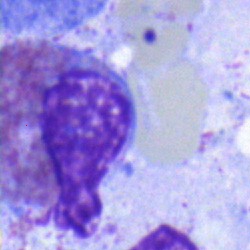 Bone marrow aspirate smear, cell at the center — eosinophilic granulocyte.